Bone marrow aspirate smear
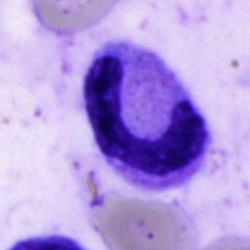The cell is band neutrophil.